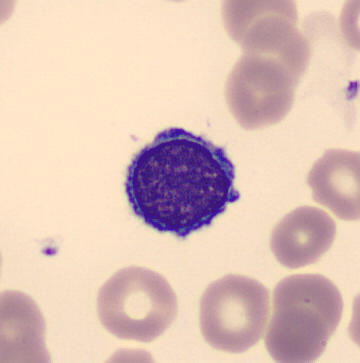Cell at the center identified as a lymphocyte.